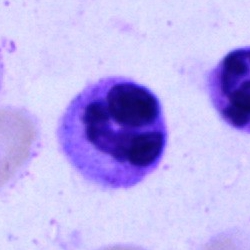

Polymorphonuclear neutrophil.